Field centered on one cell · bone marrow aspirate smear · May-Grünwald-Giemsa stain — 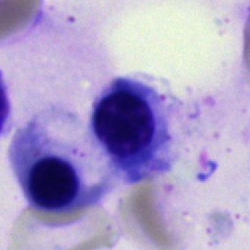Normoblast.